Bone marrow smear: 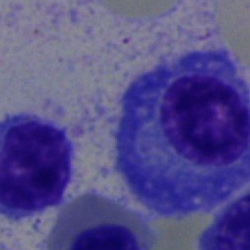

Cell — plasma cell.